Field centered on one cell. Bone marrow smear. May-Grünwald-Giemsa stain.
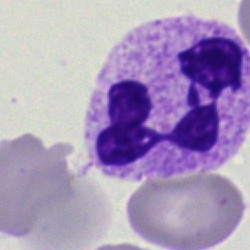 Cell — neutrophil (segmented).